Bone marrow aspirate smear · Pappenheim-stained:
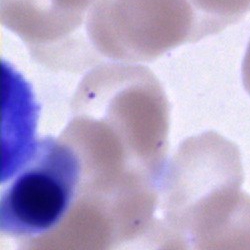
Cell — normoblast.